Bone marrow smear — 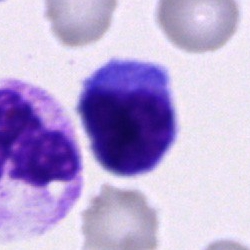

Impression → lymphocyte.